May-Grünwald-Giemsa stain; field centered on one cell; bone marrow aspirate smear:
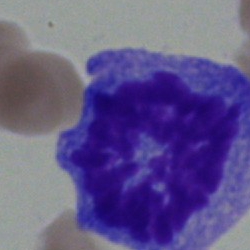

Q: Identify the cell.
A: An unidentifiable cell.